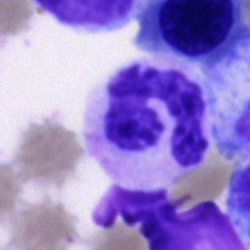 Q: Which cell type is shown here?
A: A polymorphonuclear neutrophil.